Bone marrow smear:
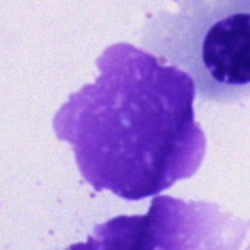 Specimen: bone marrow smear.
Classification: artefact.